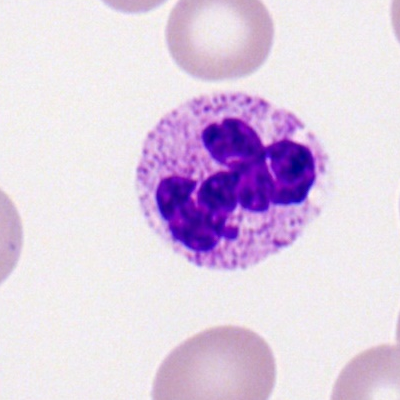
Cell at the center identified as a segmented neutrophil.